Bone marrow smear — 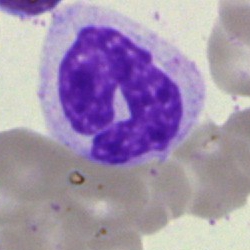 Showing a band neutrophil.